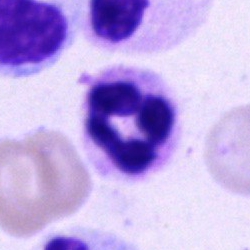 Q: What type of cell is this?
A: This is a polymorphonuclear neutrophil.